Bone marrow smear
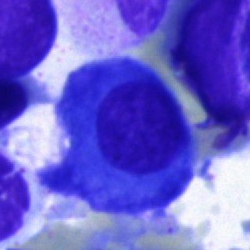

Morphology consistent with a plasmacyte.